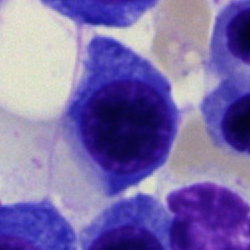
Q: What is the morphological classification of this cell?
A: This is a normoblast.